250×250 px. Brightfield microscopy, 40× oil immersion. Bone marrow smear.
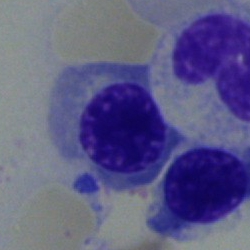
Q: What is the morphological classification of this cell?
A: This is an erythroblast.